Bone marrow aspirate smear.
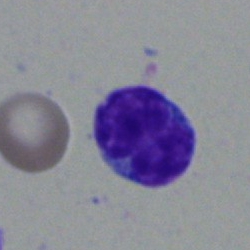
Showing a lymphocyte.